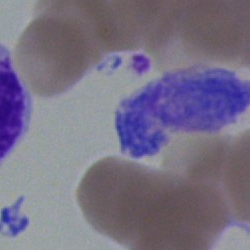
Specimen: bone marrow smear.
Morphological class: artifact.